Bone marrow smear.
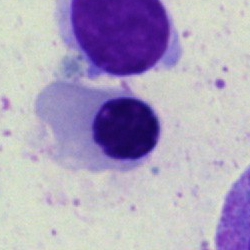 Specimen: bone marrow aspirate smear.
Cell: nucleated red cell.